250×250. Bone marrow aspirate smear: 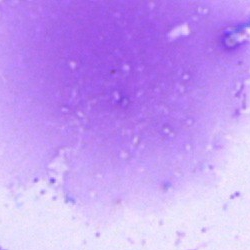The cell shown is an artefact.